Bone marrow aspirate smear: 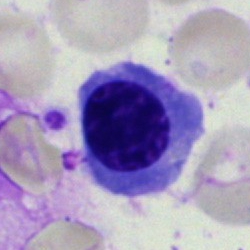 Cell type — erythroblast.